Bone marrow aspirate smear. 250 by 250 pixels
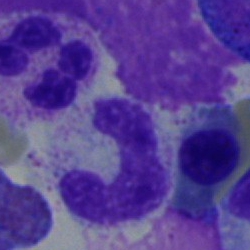Specimen: bone marrow smear.
Cell: neutrophil (band).